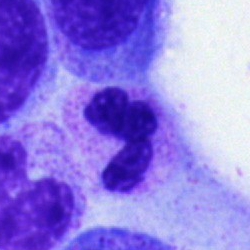Morphological class: polymorphonuclear neutrophil.